Bone marrow aspirate smear · 40× objective, oil immersion · field centered on one cell: 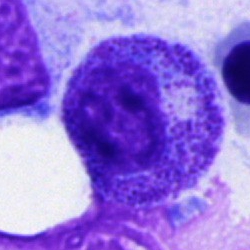Impression → myelocyte.